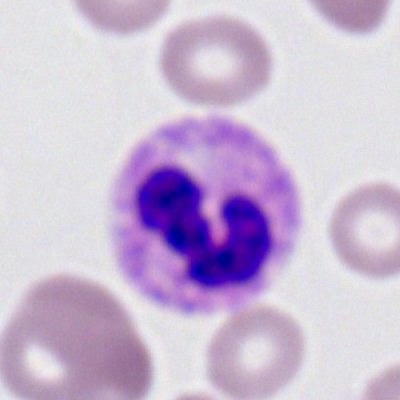Peripheral blood film, cell at the center — polymorphonuclear neutrophil.